Brightfield microscopy, 40× oil immersion. Bone marrow smear: 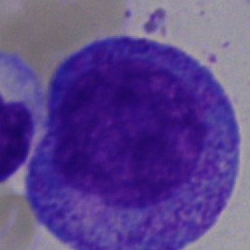 {"cell_type": "promyelocyte", "lineage": "myeloid"}